Single-cell crop. MGG-stained. Bone marrow aspirate smear: 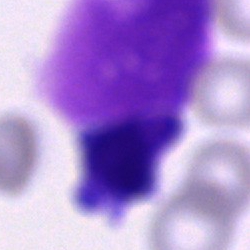 Morphology consistent with an unidentifiable cell.